Single-cell crop · bone marrow smear:
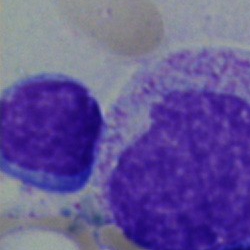

Cell — lymphocyte.